MGG-stained · bone marrow smear:
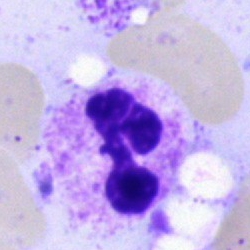Morphological class: polymorphonuclear neutrophil.